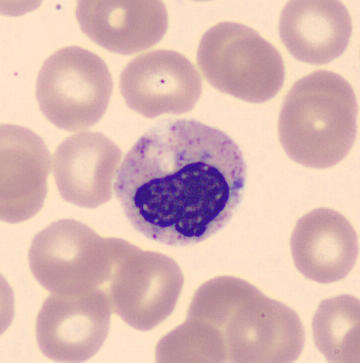

Impression → metamyelocyte.

Acquisition: Imaged on a CellaVision DM96 analyser; peripheral blood film; cropped around one cell.